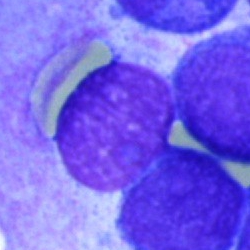Showing an artifact.